Cell of interest centered in the field. Bone marrow aspirate smear. MGG-stained
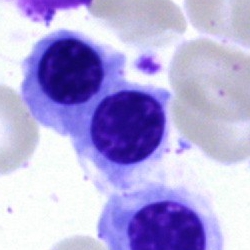Morphological class = nucleated red blood cell.